Bone marrow smear · 250 by 250 pixels.
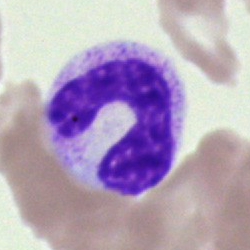Impression — neutrophil (band).